Romanowsky-stained · 400×400 · peripheral blood smear: 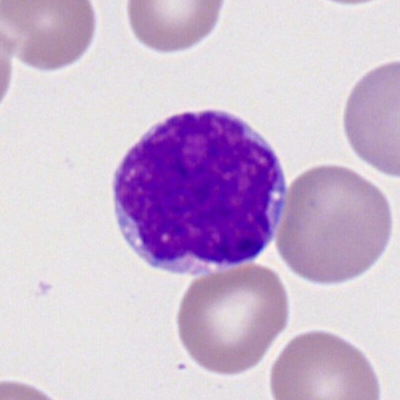 Morphology → myeloid blast.